Bone marrow aspirate smear
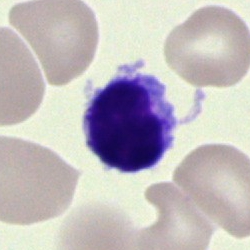Showing a lymphocyte.